Bone marrow smear. MGG-stained. Image size 250×250 — 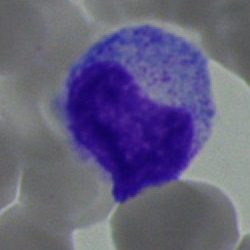

Myelocyte.